Pappenheim-stained; cell of interest centered in the field; bone marrow smear — 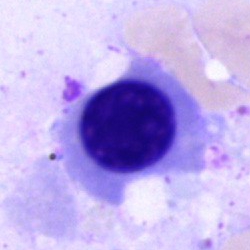{"cell_type": "erythroblast", "lineage": "erythroid"}